Bone marrow smear
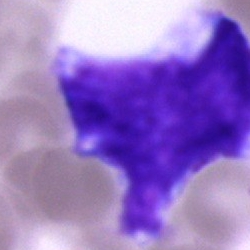 The morphological class is unidentifiable cell.